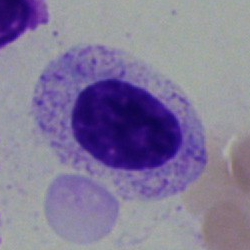

Cell type: myelocyte.